250×250 · bone marrow aspirate smear.
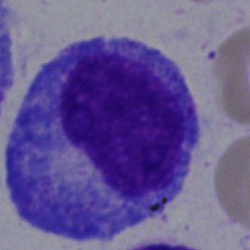

Cell: promyelocyte.